Bone marrow smear
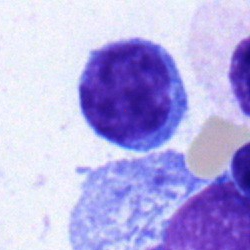 A lymphocyte.